Bone marrow smear — 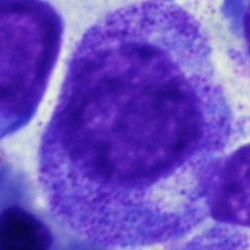
A progranulocyte.